Bone marrow aspirate smear:
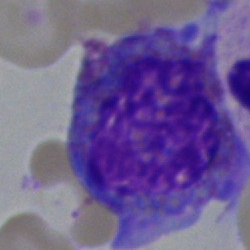

Cell at the center identified as a promyelocyte.